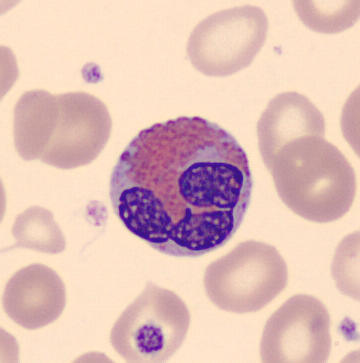Cell at the center identified as an eosinophilic granulocyte. Peripheral blood film.